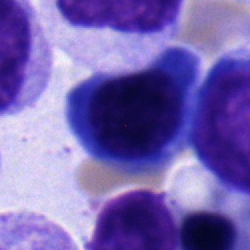 Classification: nucleated red blood cell.